Bone marrow smear · cell of interest centered in the field · Pappenheim-stained — 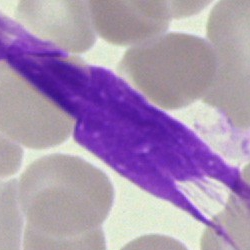 Morphology consistent with an artifact.